Bone marrow smear: 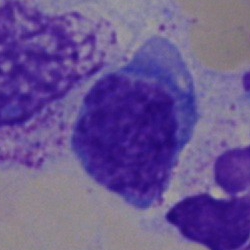 A blast.